Brightfield microscopy, 40× oil immersion · bone marrow smear: 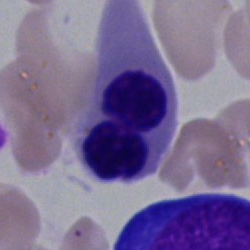
Cell — normoblast.